Bone marrow smear; single-cell crop:
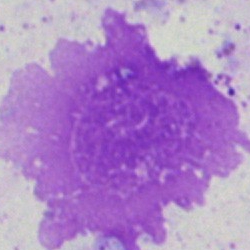
Cell type = artefact.